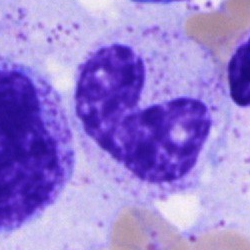 This is a band-form neutrophil.